Single-cell crop. Bone marrow smear. MGG-stained: 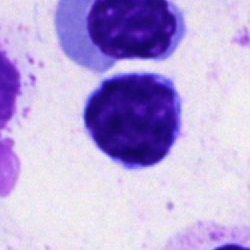 Impression → lymphocyte.